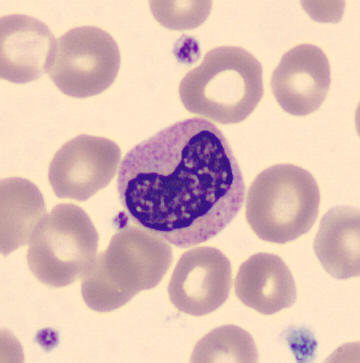Impression — metamyelocyte. Peripheral blood smear. Cropped around one cell.